Peripheral blood film: 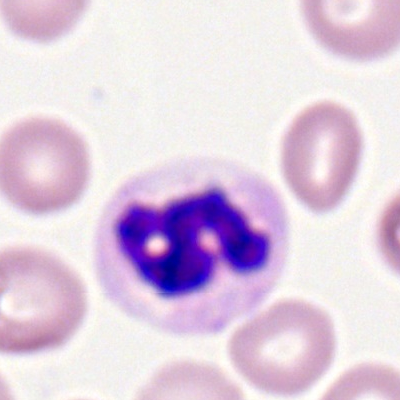
Neutrophil (segmented).